Bone marrow smear.
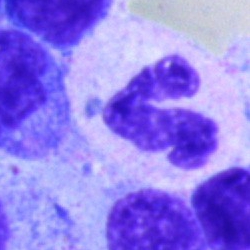

Q: What cell is this?
A: Polymorphonuclear neutrophil.